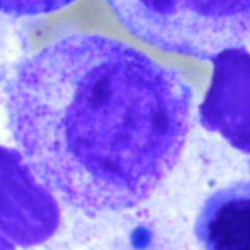

The classification is myelocyte.